Bone marrow aspirate smear; 40× objective, oil immersion.
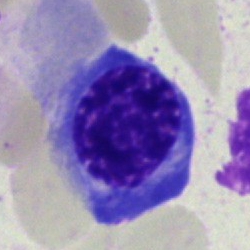A nucleated red blood cell.